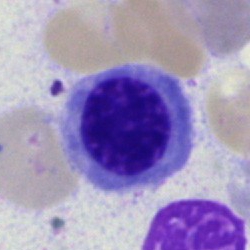
Specimen: bone marrow aspirate smear.
Cell type: erythroblast.
Lineage: erythroid.